Image size 250×250. Bone marrow smear. Single-cell crop
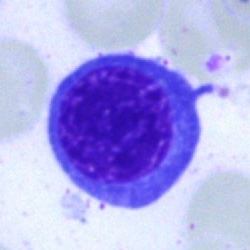
The classification is nucleated red blood cell.